Bone marrow smear.
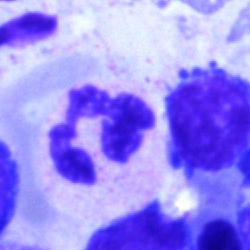A polymorphonuclear neutrophil.